250×250; bone marrow smear.
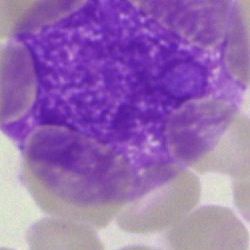
Cell at the center identified as an artifact.